Peripheral blood film. 400×400 px:
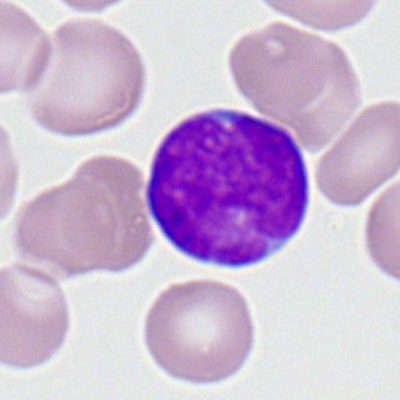Q: Which cell type is shown here?
A: Myeloblast.